Bone marrow aspirate smear — 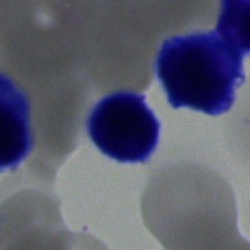 Classification — lymphocyte.